Field centered on one cell · bone marrow smear — 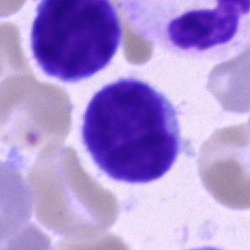

Cell at the center identified as a lymphocyte.